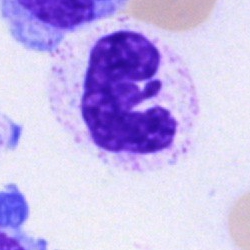Cell at the center identified as a neutrophil (segmented).